Bone marrow aspirate smear:
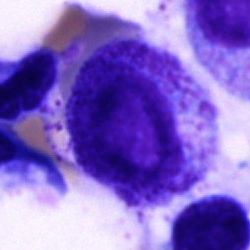Specimen: bone marrow smear.
Morphological class: progranulocyte.
Lineage: myeloid.